May-Grünwald-Giemsa/Pappenheim stain · bone marrow smear
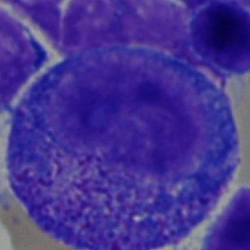
This is a progranulocyte.